250×250. Bone marrow smear
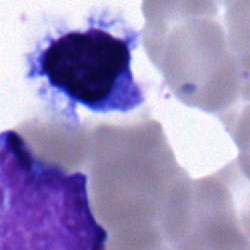Cell type — lymphocyte.